Bone marrow smear
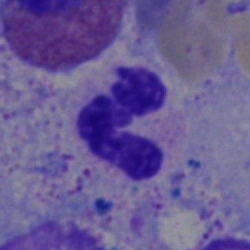

Morphological class: polymorphonuclear neutrophil.